Field centered on one cell. Bone marrow smear. 40× oil immersion
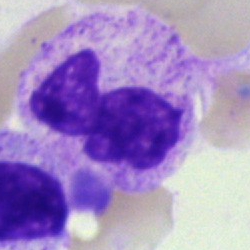 The classification is segmented neutrophil.